250×250 px. Bone marrow smear:
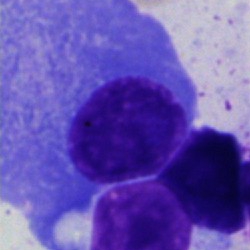 Morphology — plasma cell.